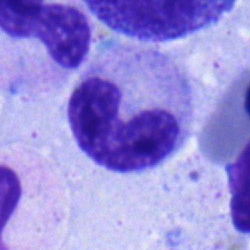
Q: What type of cell is this?
A: It is a neutrophil (band).